Bone marrow smear.
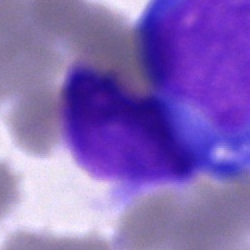
Morphology consistent with a blast.